Bone marrow smear: 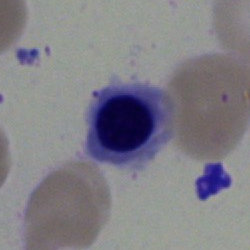Impression → erythroblast.